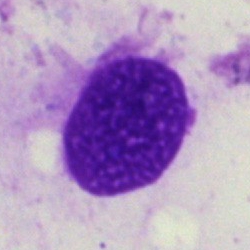 Morphology consistent with an artifact.